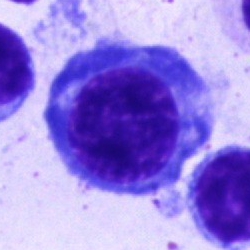

Q: Which cell type is shown here?
A: This is an erythroblast.